Bone marrow aspirate smear
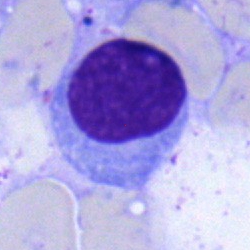

Specimen: bone marrow aspirate smear.
Classification: lymphocyte.
Lineage: lymphoid.